Bone marrow aspirate smear; cell of interest centered in the field:
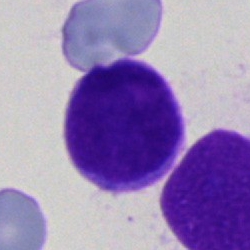Morphology consistent with a blast cell.